Peripheral blood smear.
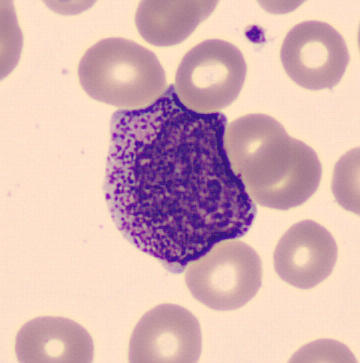 Cell = myelocyte.